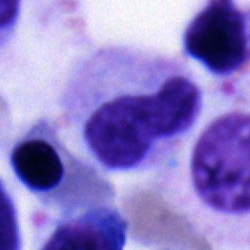 Specimen: bone marrow smear.
Morphological class: stab cell.
Lineage: myeloid.